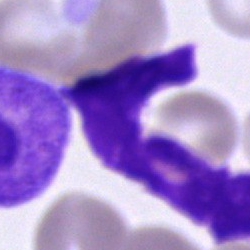Q: What is shown here?
A: It is an unidentifiable cell.